Peripheral blood film
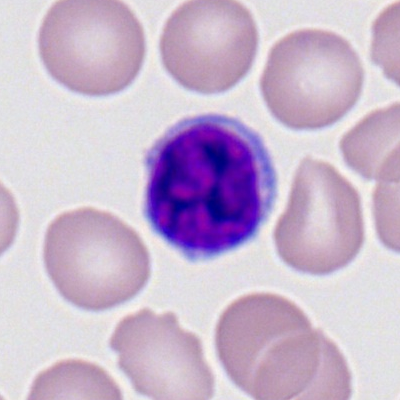

Morphology consistent with a lymphocyte.